Bone marrow aspirate smear.
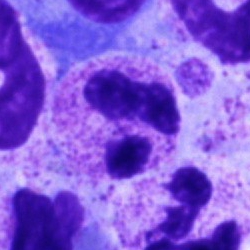 Polymorphonuclear neutrophil.